250×250. Bone marrow smear: 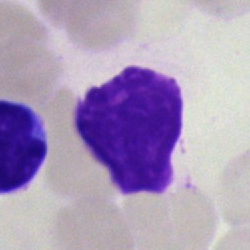

Morphology consistent with an artefact.